Bone marrow smear · Pappenheim-stained:
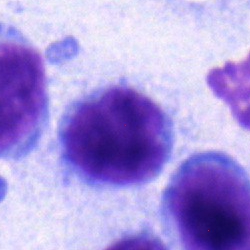
Cell: lymphocyte.